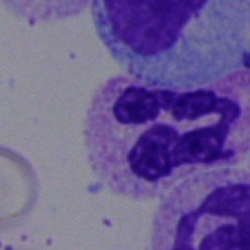
Cell type = neutrophil (segmented).